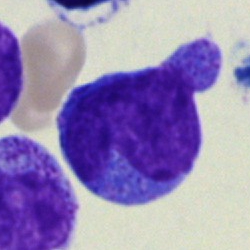

Classification — monocyte.